Bone marrow aspirate smear
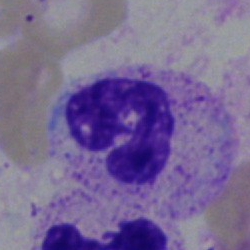

The cell shown is a segmented neutrophil.